Cell of interest centered in the field · bone marrow smear.
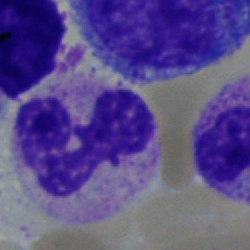 Cell = neutrophil (segmented).